Bone marrow aspirate smear
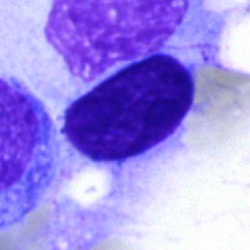

Cell — artifact.